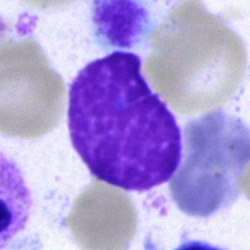An artefact.